Bone marrow smear: 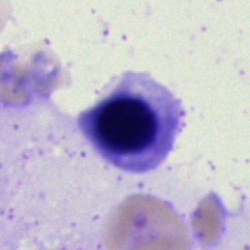
Morphological class: erythroblast.